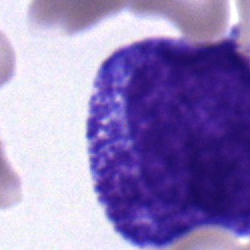
Classification — progranulocyte.